250×250 px · bone marrow aspirate smear · May-Grünwald-Giemsa stain.
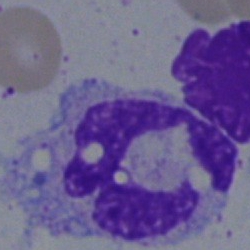 Q: What cell is this?
A: This is a monocyte.